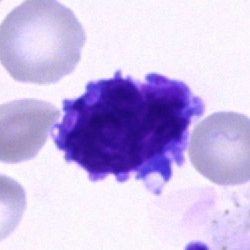

{"cell_type": "blast cell"}